Bone marrow aspirate smear:
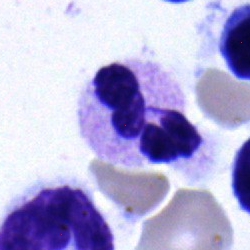

The morphological class is segmented neutrophil.